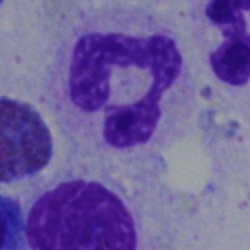
The cell shown is a segmented neutrophil.